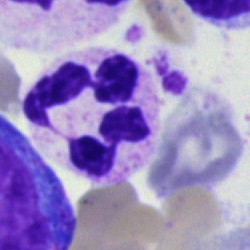 Q: What type of cell is this?
A: This is a neutrophil (segmented).